Bone marrow aspirate smear; 250×250 px; cell of interest centered in the field — 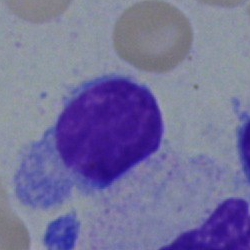 Showing a lymphocyte.